Bone marrow smear: 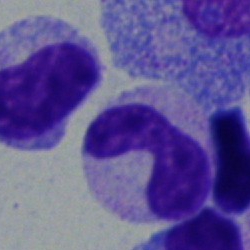

This is a band neutrophil.